Image size 250×250 · bone marrow smear — 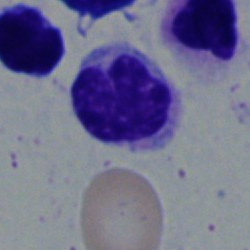 Cell type — segmented neutrophil.